Bone marrow aspirate smear — 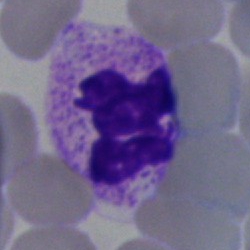

The cell shown is a neutrophil (segmented).